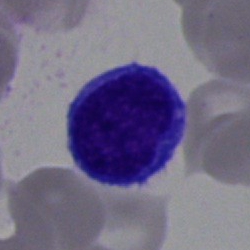 Q: What is shown here?
A: Lymphocyte.